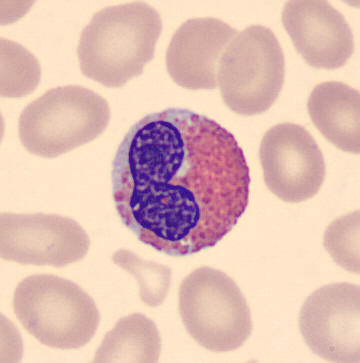
The cell shown is an eosinophil.